Single-cell crop · bone marrow aspirate smear.
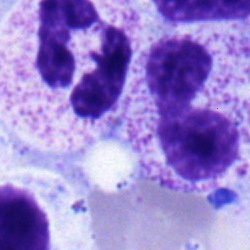

This is a segmented neutrophil.